Cropped around one cell; bone marrow aspirate smear: 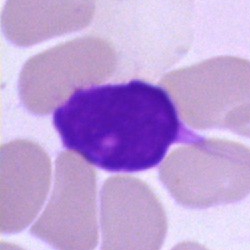
Impression → artifact.